Image size 250×250; bone marrow aspirate smear:
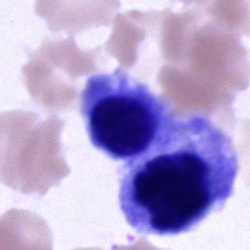

This is an unidentifiable cell.